Bone marrow smear
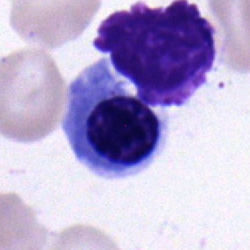{"cell_type": "normoblast", "lineage": "erythroid"}